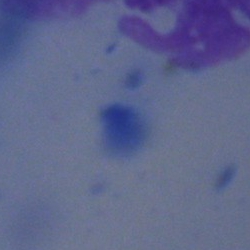 Artefact.